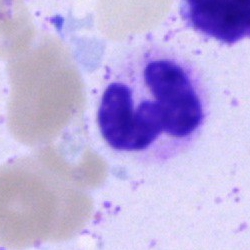
Q: What is shown here?
A: Segmented neutrophil.